Peripheral blood smear:
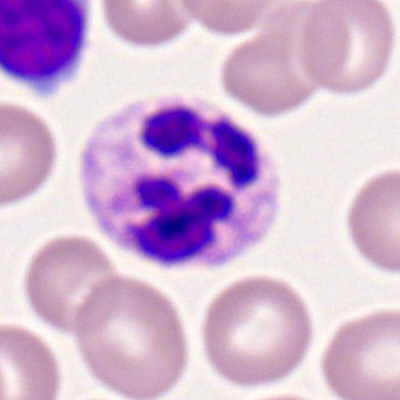Q: Identify the cell.
A: Segmented neutrophil.